Bone marrow smear:
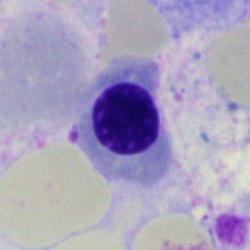The cell type is nucleated red cell.